250 by 250 pixels; 40× oil immersion; bone marrow aspirate smear — 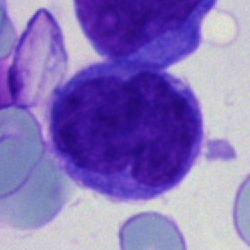
Q: Identify the cell.
A: A blast cell.